Bone marrow smear
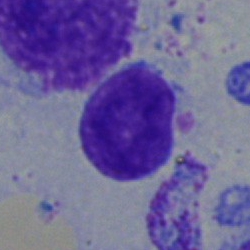
Q: What is the morphological classification of this cell?
A: Lymphocyte.